Bone marrow aspirate smear: 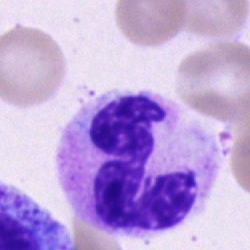
Neutrophil (segmented).